Peripheral blood film; Romanowsky-stained; single-cell crop: 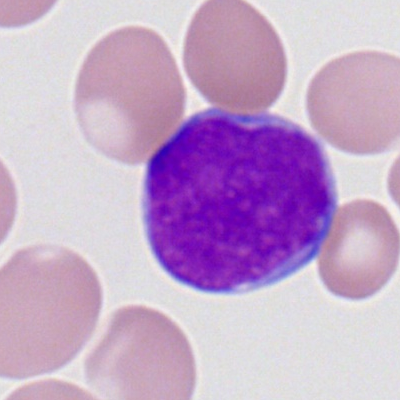

The classification is myeloid blast.